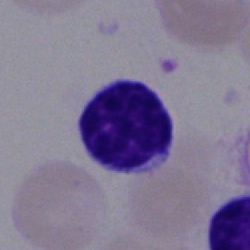

Cell: lymphocyte.